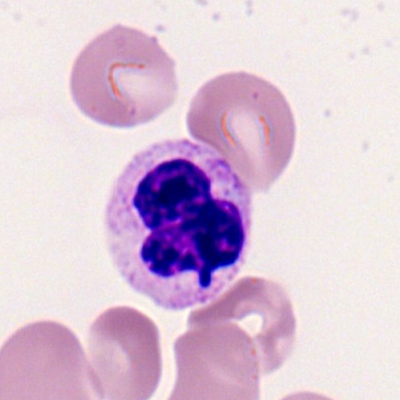Classification — polymorphonuclear neutrophil.